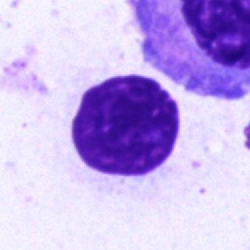

Impression → artefact.